Bone marrow smear.
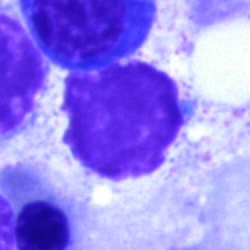 This is an artifact.